Bone marrow aspirate smear · 250×250
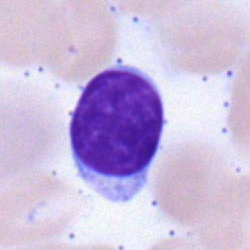

Q: What cell is this?
A: A lymphocyte.